Bone marrow smear · field centered on one cell:
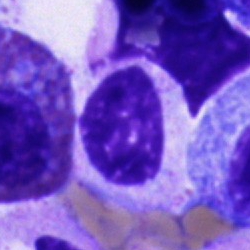
Morphological class = unidentifiable cell.